Peripheral blood smear:
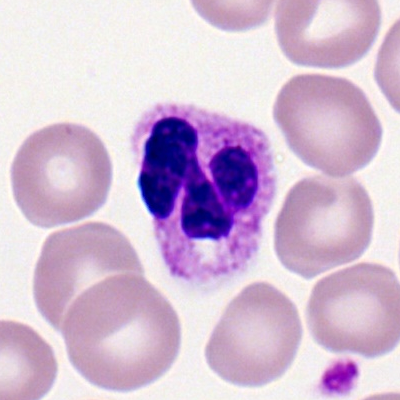

The cell shown is a segmented neutrophil.